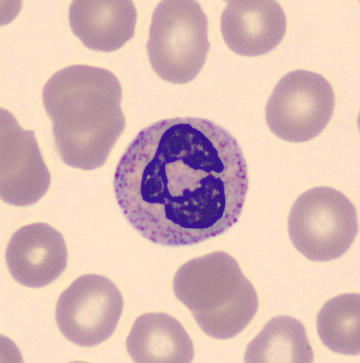Morphological class = neutrophil (segmented).